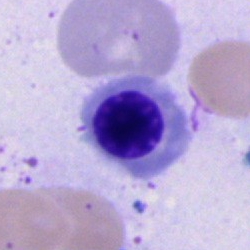Bone marrow aspirate smear, cell at the center — erythroblast.